Single-cell crop. Bone marrow smear — 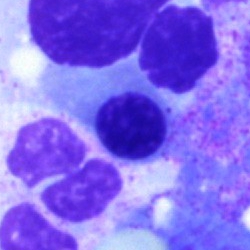

Morphology → normoblast.